Field centered on one cell; bone marrow smear.
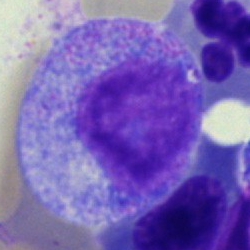
Specimen: bone marrow smear.
Cell: promyelocyte.